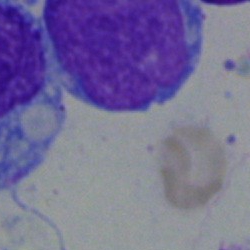
Single-cell crop from a bone marrow smear: blast cell.